40× oil immersion; bone marrow smear
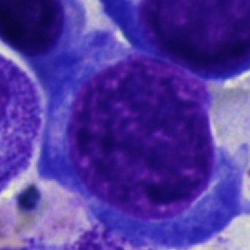 Specimen: bone marrow smear.
Cell type: erythroblast.